Peripheral blood smear · 400×400 · brightfield, 100× oil-immersion objective
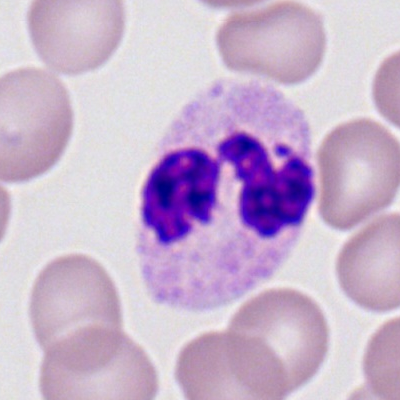 Showing a polymorphonuclear neutrophil.